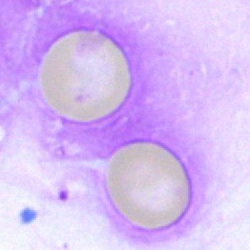

Specimen: bone marrow smear.
Cell: artefact.